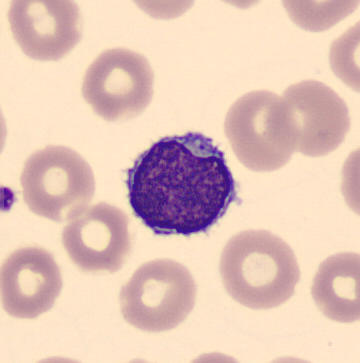 Peripheral blood smear.

The cell is lymphocyte.